Bone marrow aspirate smear. Brightfield, 40× oil-immersion objective.
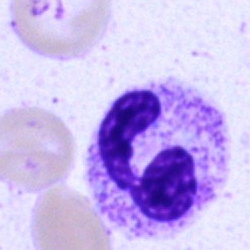
{"cell_type": "polymorphonuclear neutrophil", "lineage": "myeloid"}